Bone marrow aspirate smear. May-Grünwald-Giemsa/Pappenheim stain. 250×250
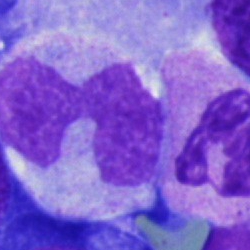{"cell_type": "neutrophil (band)"}